Bone marrow aspirate smear. May-Grünwald-Giemsa/Pappenheim stain. Field centered on one cell.
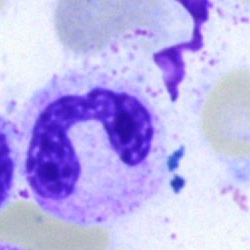

Q: What cell is this?
A: A polymorphonuclear neutrophil.